Bone marrow smear
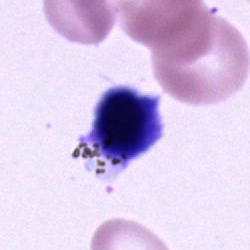 Cell type = nucleated red blood cell.